Bone marrow smear. May-Grünwald-Giemsa stain
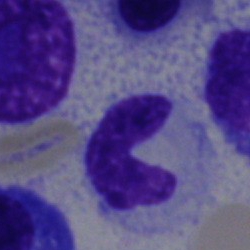
The cell is stab cell.